100× oil immersion · Romanowsky-stained · peripheral blood smear — 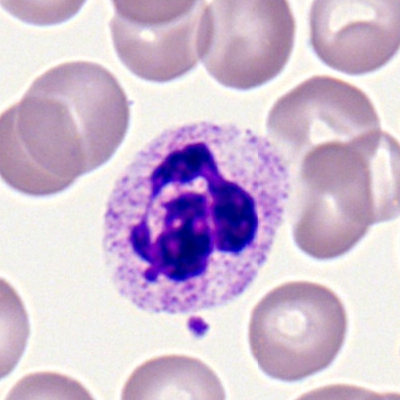

Cell at the center identified as a polymorphonuclear neutrophil.